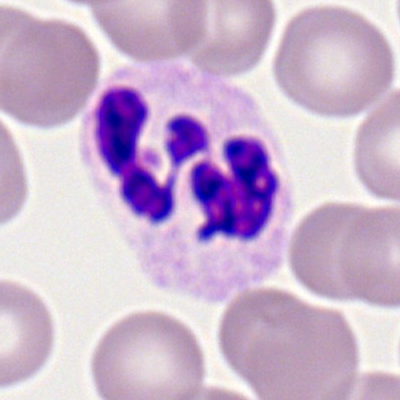 The classification is segmented neutrophil.